Peripheral blood film; field centered on one cell:
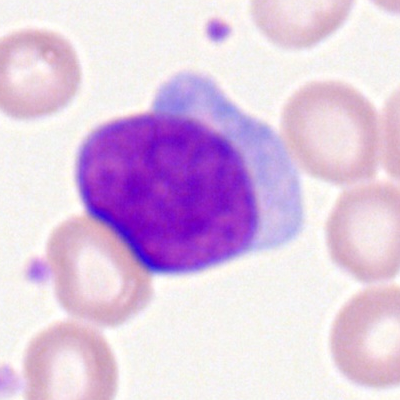Showing a myeloid blast.